Bone marrow aspirate smear — 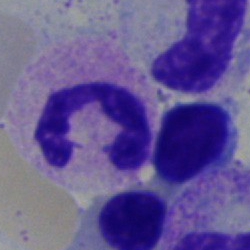

The cell shown is a segmented neutrophil.